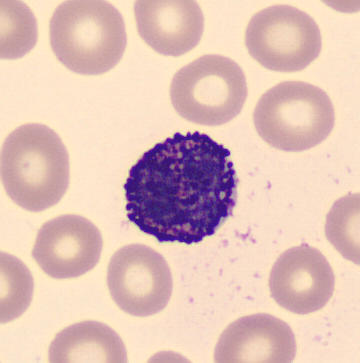 Image: Peripheral blood film.

Cell at the center identified as a basophilic granulocyte.